Image size 250×250. Bone marrow smear.
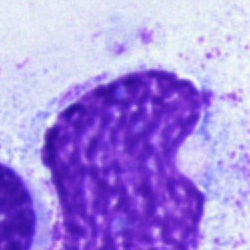Cell at the center identified as an artifact.